Bone marrow smear — 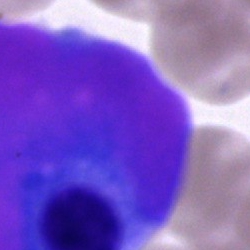
Specimen: bone marrow smear.
Cell: plasma cell.